Brightfield, 40× oil-immersion objective. Bone marrow smear: 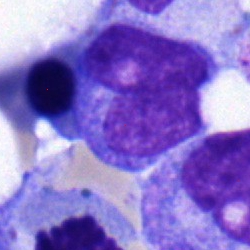Classification: monocyte.